Bone marrow aspirate smear
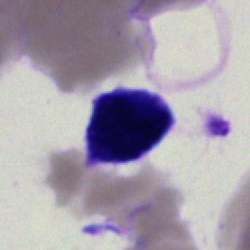 Cell = artefact.